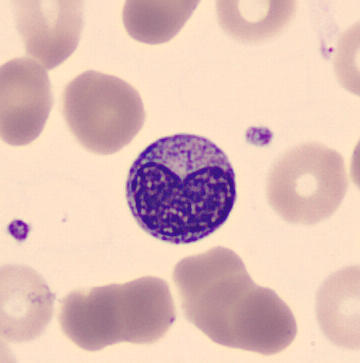Imaged on a CellaVision DM96 analyser; peripheral blood smear; cropped around one cell.
Metamyelocyte.